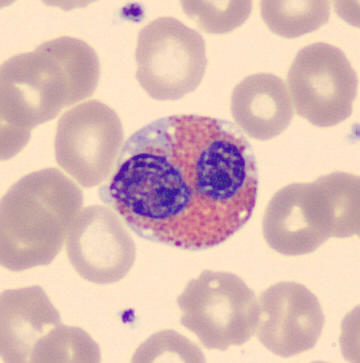

Identified as an eosinophil.

May Grünwald-Giemsa stain; peripheral blood smear.